250×250 px; MGG-stained; bone marrow smear: 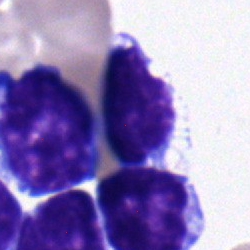 Impression → lymphocyte.